Brightfield, 40× oil-immersion objective. Bone marrow smear: 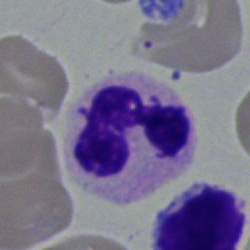 Q: Identify the cell.
A: A segmented neutrophil.